Bone marrow aspirate smear. 250 by 250 pixels: 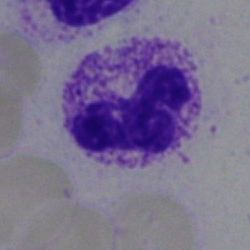 Classification: neutrophil (segmented).